250×250. Bone marrow aspirate smear — 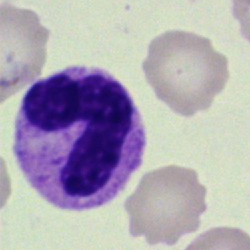 Morphology — stab cell.